Bone marrow smear: 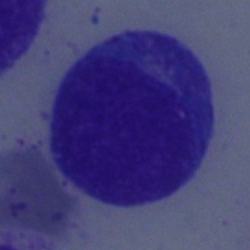 Morphology → promyelocyte.